Pappenheim-stained. Bone marrow smear — 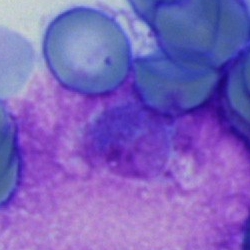
Cell at the center identified as an artefact.